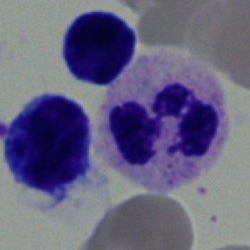
Cell type = neutrophil (segmented).